Bone marrow smear. Pappenheim-stained
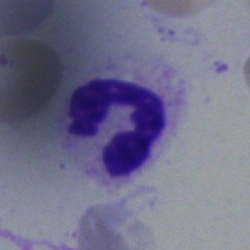

Cell: segmented neutrophil.